Bone marrow smear; May-Grünwald-Giemsa/Pappenheim stain; 250×250 px: 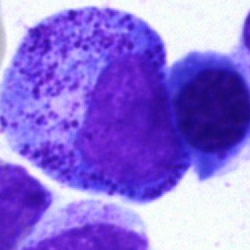 Impression → promyelocyte.